Bone marrow aspirate smear:
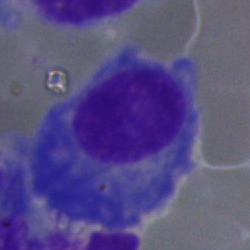

Morphological class — plasma cell.